Bone marrow smear
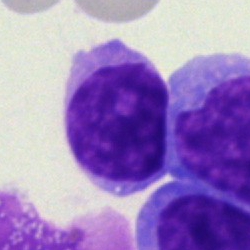

Specimen: bone marrow smear.
Cell: lymphocyte.
Lineage: lymphoid.